Bone marrow aspirate smear: 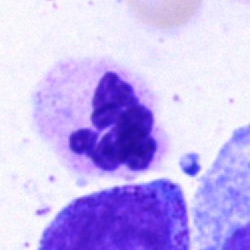Impression → polymorphonuclear neutrophil.